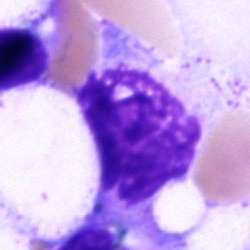 Bone marrow smear showing an artifact.